Bone marrow smear · May-Grünwald-Giemsa stain — 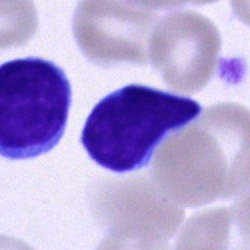 Showing a lymphocyte.